Bone marrow smear:
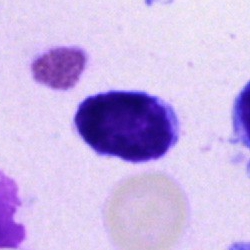 This is a lymphocyte.